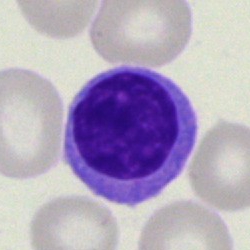
Specimen: bone marrow aspirate smear.
Cell: lymphocyte.
Lineage: lymphoid.